250×250 · bone marrow aspirate smear
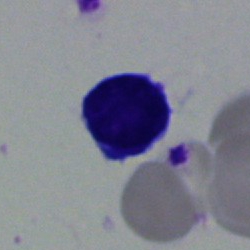 Impression — lymphocyte.